Bone marrow smear: 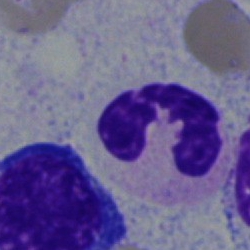Q: Which cell type is shown here?
A: Polymorphonuclear neutrophil.